Bone marrow smear; 250×250
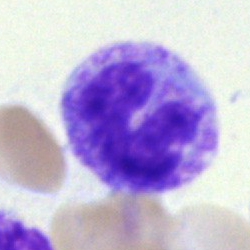
Q: Which cell type is shown here?
A: Stab cell.